Bone marrow aspirate smear:
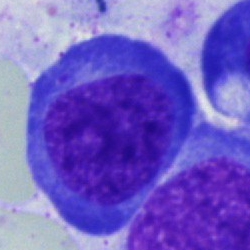
Q: Which cell type is shown here?
A: Normoblast.